Bone marrow smear; 250×250; brightfield microscopy, 40× oil immersion:
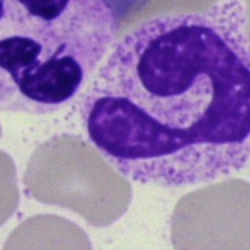
Morphology — neutrophil (segmented).